Peripheral blood film: 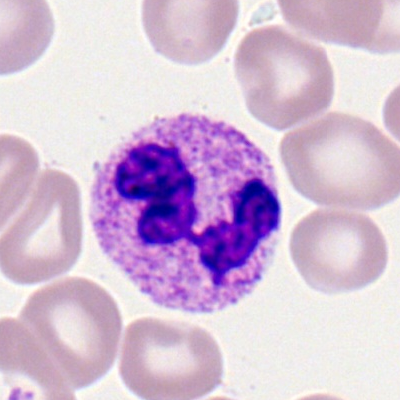{"cell_type": "segmented neutrophil", "lineage": "myeloid"}